Bone marrow aspirate smear. Pappenheim-stained.
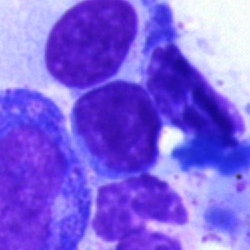 Specimen: bone marrow aspirate smear.
Cell: lymphocyte.
Lineage: lymphoid.